May-Grünwald-Giemsa/Pappenheim stain. Bone marrow smear. Image size 250×250
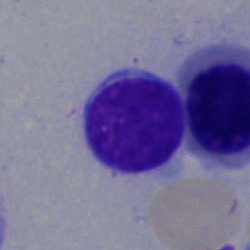 A lymphocyte.